Bone marrow aspirate smear — 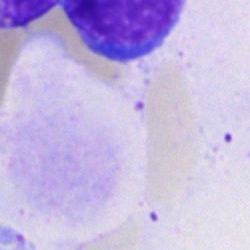

Q: What is the morphological classification of this cell?
A: It is an unidentifiable cell.